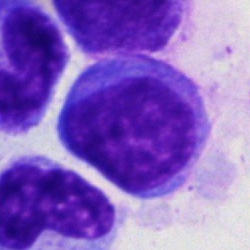

Bone marrow smear showing a blast cell.